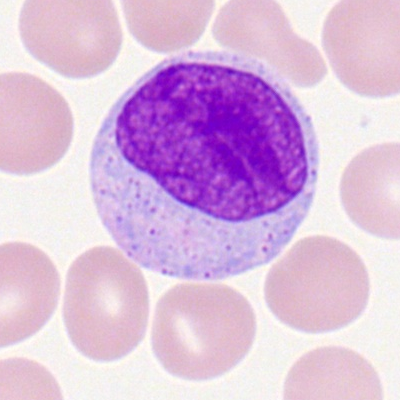
Q: Identify the cell.
A: This is a monocyte.